Bone marrow smear — 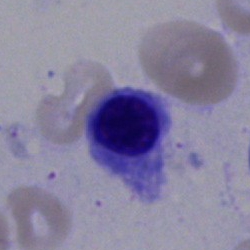 Cell type = nucleated red cell.